Bone marrow smear.
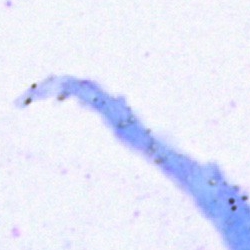
Classification: artifact.